Cropped around one cell · May-Grünwald-Giemsa/Pappenheim stain · bone marrow smear:
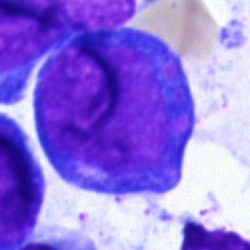

Impression — blast.